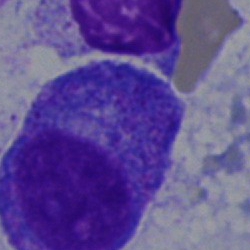
Cell at the center identified as a promyelocyte.